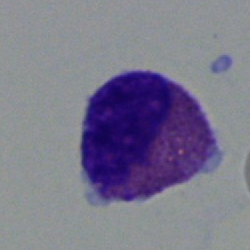Eosinophilic granulocyte.